Image size 250×250; brightfield, 40× oil-immersion objective; bone marrow smear.
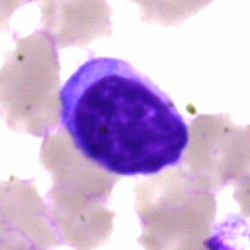

Classification: lymphocyte.